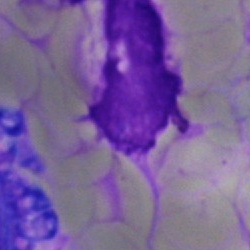 Q: What is shown here?
A: An artifact.